Bone marrow aspirate smear — 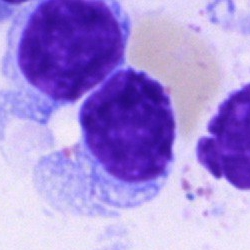

Q: What is the morphological classification of this cell?
A: A lymphocyte.